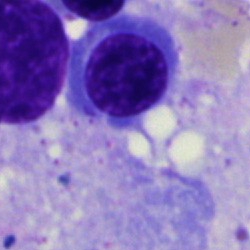A normoblast.